CellaVision DM96. Peripheral blood film: 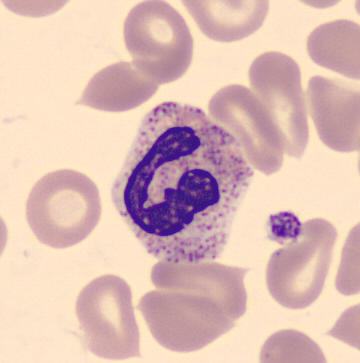Morphology → segmented neutrophil.